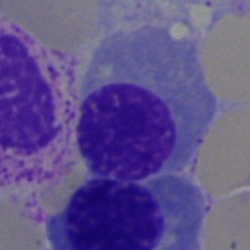
The cell shown is an erythroblast.